Pappenheim-stained; bone marrow aspirate smear:
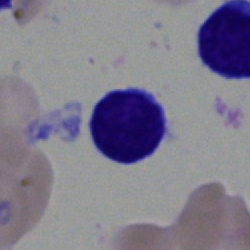

Q: Identify the cell.
A: This is a lymphocyte.